Bone marrow smear:
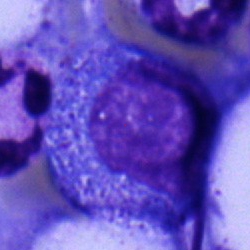

Promyelocyte.